250×250 px · brightfield microscopy, 40× oil immersion · bone marrow aspirate smear
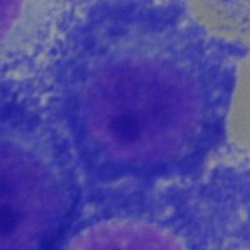

Plasma cell.